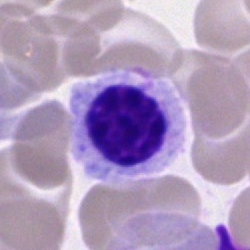

Q: Identify the cell.
A: A nucleated red cell.